Bone marrow smear:
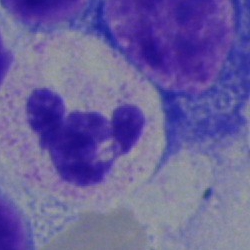

Classification — segmented neutrophil.